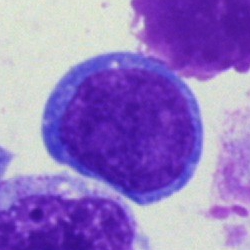Showing a blast cell.